Bone marrow smear: 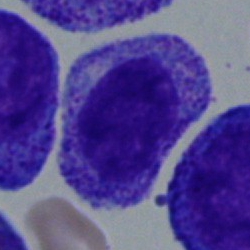Q: Which cell type is shown here?
A: A myelocyte.